Bone marrow aspirate smear:
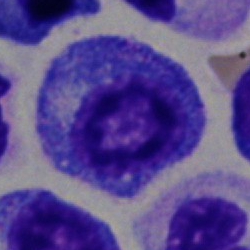Morphology consistent with a myelocyte.